MGG-stained · bone marrow aspirate smear:
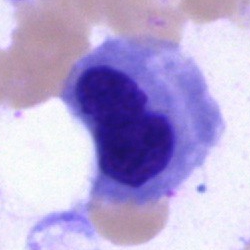Q: What is the morphological classification of this cell?
A: This is an erythroblast.